Bone marrow aspirate smear; field centered on one cell:
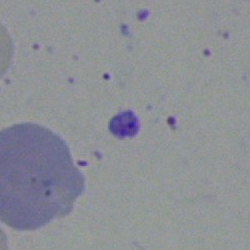
Cell = artifact.